Bone marrow smear:
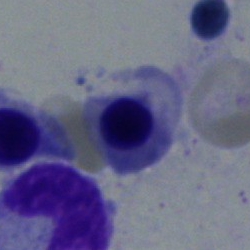
Morphology consistent with a nucleated red cell.